40× objective, oil immersion · cropped around one cell · bone marrow aspirate smear:
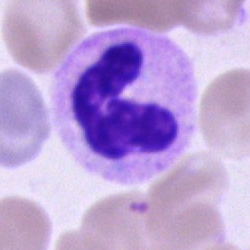 Cell = polymorphonuclear neutrophil.